Brightfield microscopy, 40× oil immersion; bone marrow smear.
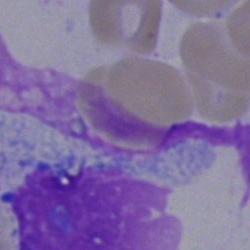 The cell shown is an artifact.